Bone marrow smear · 250 by 250 pixels.
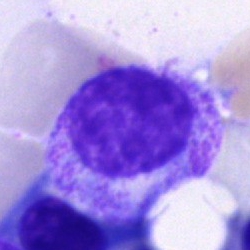 Cell at the center identified as a myelocyte.